Peripheral blood film
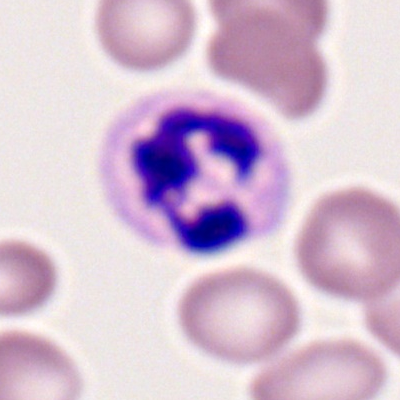Q: What cell is this?
A: It is a neutrophil (segmented).